May-Grünwald-Giemsa stain · 250×250 · bone marrow smear:
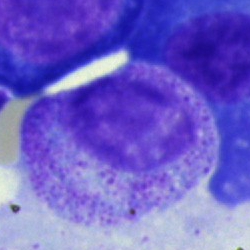

Cell type: myelocyte.